Bone marrow aspirate smear · single-cell crop
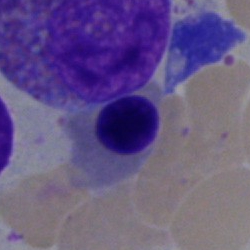Showing a normoblast.